Bone marrow smear
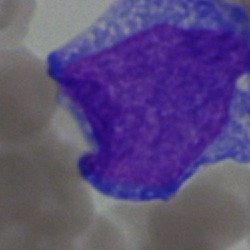This is a basophilic granulocyte.